Bone marrow aspirate smear:
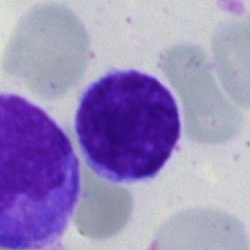 The cell shown is a lymphocyte.